Bone marrow smear
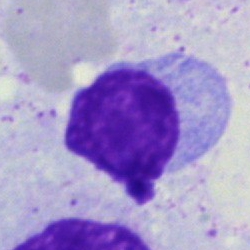 Morphological class — lymphocyte.